Peripheral blood film.
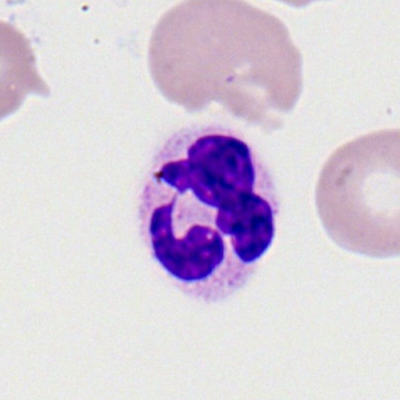

{"cell_type": "segmented neutrophil", "lineage": "myeloid"}